Bone marrow aspirate smear — 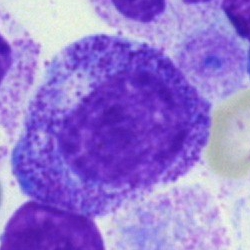Specimen: bone marrow aspirate smear.
Morphological class: myelocyte.